Peripheral blood film:
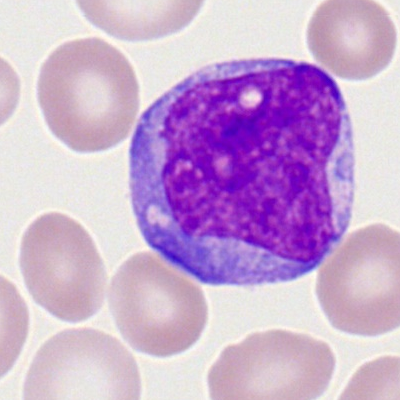Cell at the center identified as a myeloblast.